Bone marrow smear: 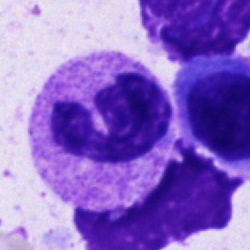The morphological class is segmented neutrophil.